Bone marrow smear:
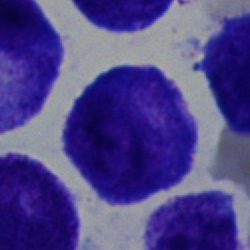

Q: What type of cell is this?
A: A progranulocyte.